MGG-stained; bone marrow aspirate smear.
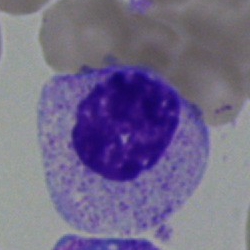

Q: What type of cell is this?
A: Myelocyte.